Bone marrow smear. Cell of interest centered in the field
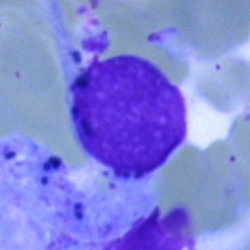Q: What is shown here?
A: This is an artifact.